Bone marrow smear; brightfield microscopy, 40× oil immersion:
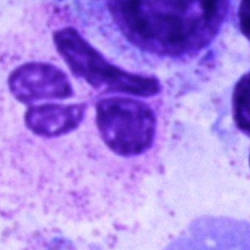Q: What is the morphological classification of this cell?
A: It is a segmented neutrophil.